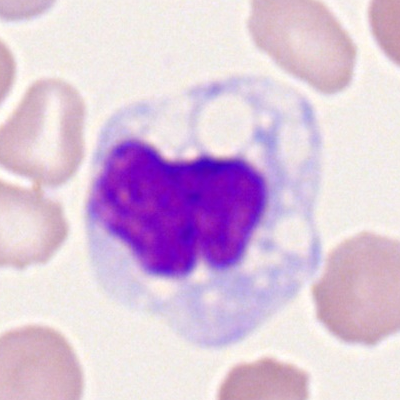
Cell — monocyte.